Bone marrow aspirate smear.
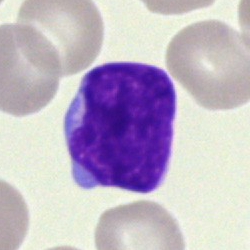 Morphology — blast.